Bone marrow aspirate smear: 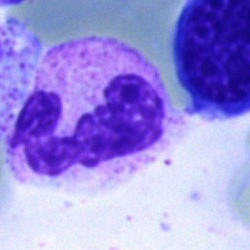 {"cell_type": "segmented neutrophil"}